Pappenheim-stained; bone marrow aspirate smear: 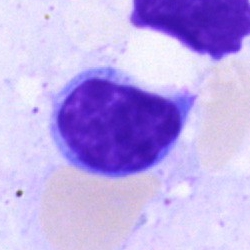Q: What is shown here?
A: It is a lymphocyte.